Bone marrow aspirate smear:
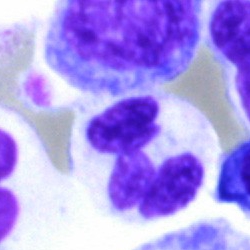The cell type is polymorphonuclear neutrophil.